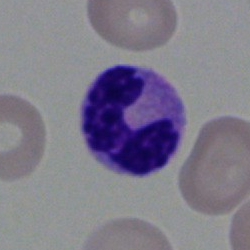

Bone marrow aspirate smear, cell at the center — polymorphonuclear neutrophil.